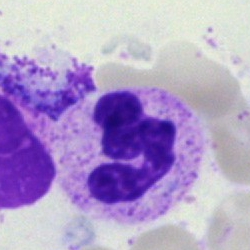

A neutrophil (segmented) on a bone marrow smear.